Bone marrow smear; May-Grünwald-Giemsa stain; 40× oil immersion
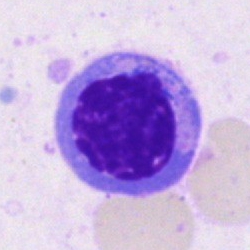 Normoblast.